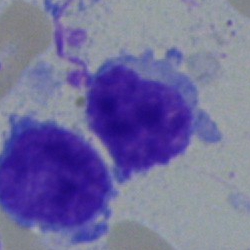

Q: What type of cell is this?
A: A lymphocyte.